Bone marrow smear:
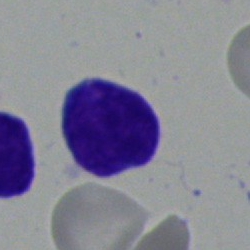 Showing a lymphocyte.